Bone marrow smear: 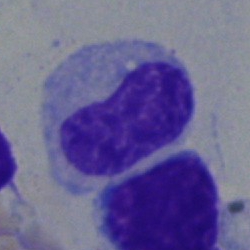
Specimen: bone marrow aspirate smear.
Cell type: metamyelocyte.